Bone marrow smear.
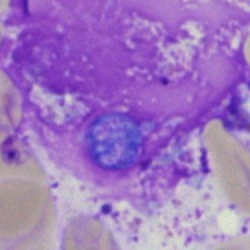

Morphology consistent with an artefact.